Peripheral blood film.
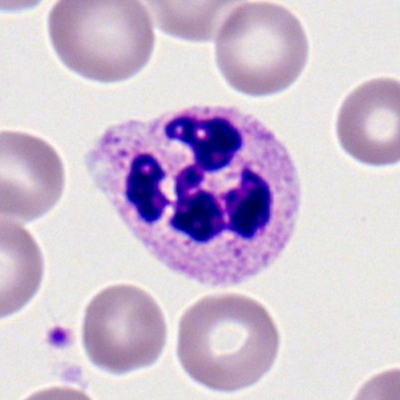A segmented neutrophil.